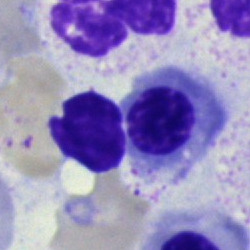

Q: Which cell type is shown here?
A: This is an erythroblast.